Cell of interest centered in the field · bone marrow aspirate smear — 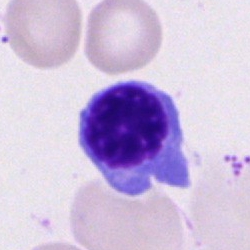

Nucleated red cell.